Bone marrow aspirate smear; MGG-stained
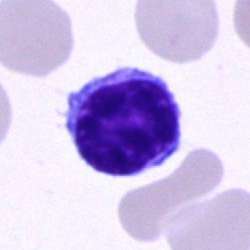Classification: lymphocyte.